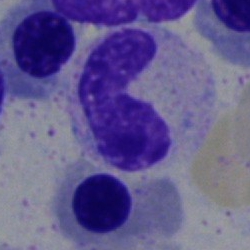

A stab cell on a bone marrow smear.